Bone marrow smear — 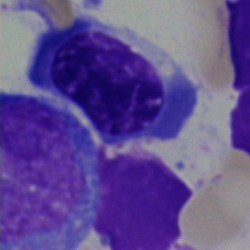

Morphological class: erythroblast.